Peripheral blood smear; image size 400×400 — 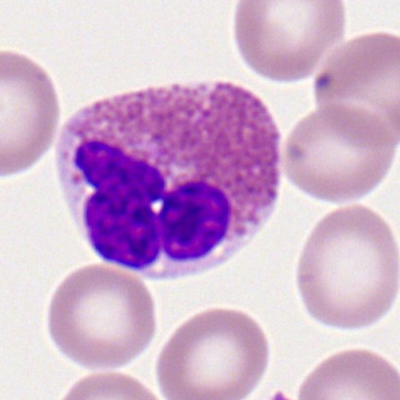
An eosinophil.